Brightfield, 40× oil-immersion objective. Bone marrow smear
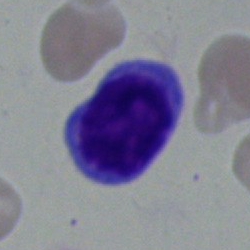

This is a lymphocyte.